Bone marrow smear: 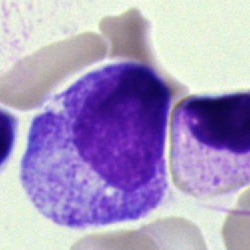 Specimen: bone marrow aspirate smear.
Cell: myelocyte.
Lineage: myeloid.